Bone marrow aspirate smear: 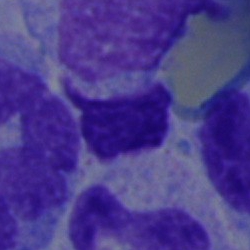Classification — artifact.